Bone marrow aspirate smear: 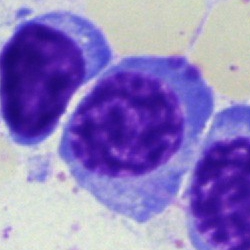 The cell is erythroblast.